Bone marrow aspirate smear
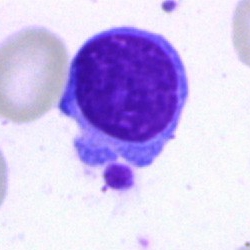

Q: Identify the cell.
A: It is a lymphocyte.